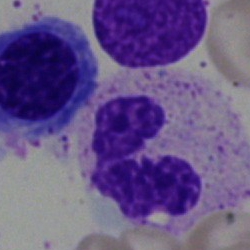

Morphology → polymorphonuclear neutrophil.